Bone marrow aspirate smear:
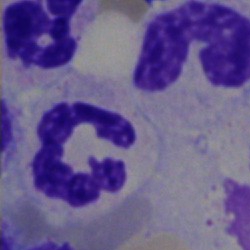 This is a polymorphonuclear neutrophil.